Bone marrow smear; cropped around one cell: 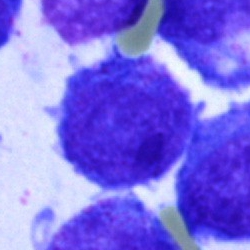 Cell type — blast.